Bone marrow aspirate smear. 40× objective, oil immersion — 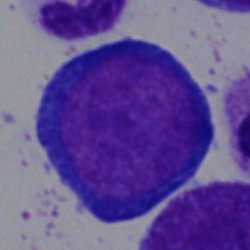The classification is proerythroblast.